40× oil immersion · cropped around one cell · bone marrow aspirate smear — 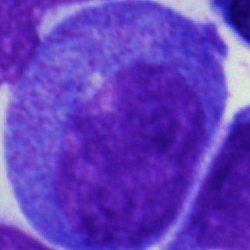Q: What is shown here?
A: This is a promyelocyte.